Bone marrow aspirate smear
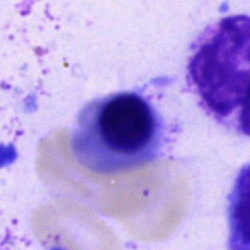
{"cell_type": "normoblast", "lineage": "erythroid"}